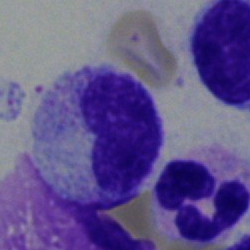This is a metamyelocyte.